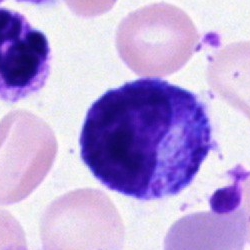 This is a progranulocyte.